Bone marrow smear
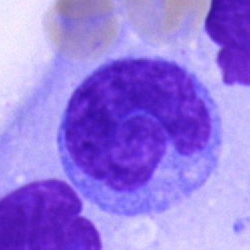 Cell type = monocyte.